Bone marrow aspirate smear
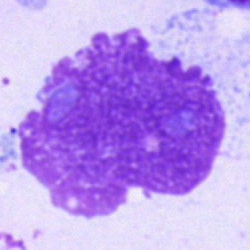The classification is artefact.